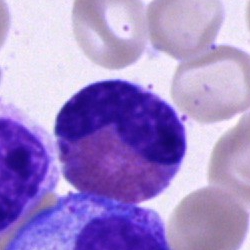 Bone marrow aspirate smear, cell at the center — eosinophilic granulocyte.